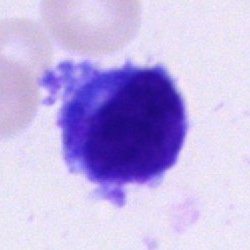

Cell type = unidentifiable cell.